Bone marrow aspirate smear:
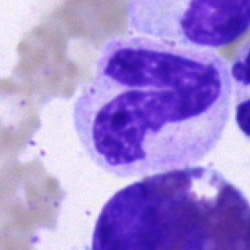

Showing a neutrophil (band).